Brightfield, 40× oil-immersion objective. Bone marrow smear — 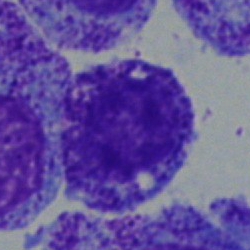
A myelocyte.